MGG-stained · bone marrow aspirate smear: 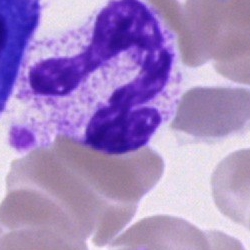 Cell = polymorphonuclear neutrophil.